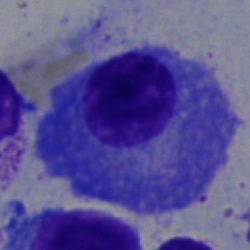 Classification — plasma cell.